Bone marrow smear — 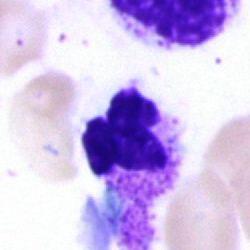

Q: What type of cell is this?
A: A segmented neutrophil.